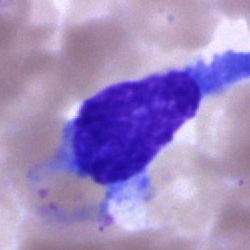

Impression — unidentifiable cell.